May-Grünwald-Giemsa stain; bone marrow smear.
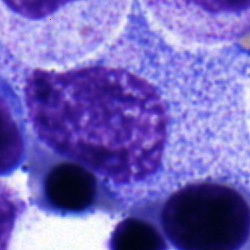 Q: What is the morphological classification of this cell?
A: This is a promyelocyte.